Bone marrow aspirate smear · image size 250×250 · brightfield microscopy, 40× oil immersion: 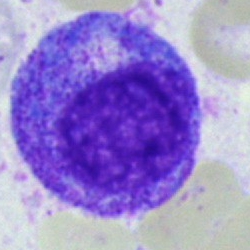Progranulocyte.